Bone marrow aspirate smear
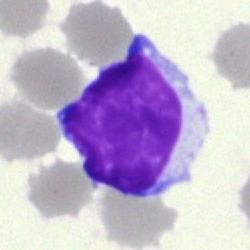
Impression — lymphocyte.